Bone marrow aspirate smear.
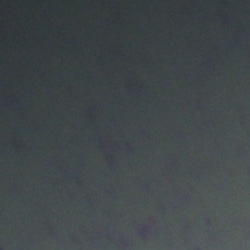Q: What is shown here?
A: Artefact.